Bone marrow aspirate smear. May-Grünwald-Giemsa stain
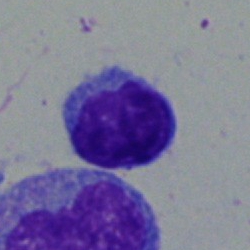Specimen: bone marrow aspirate smear.
Cell: lymphocyte.